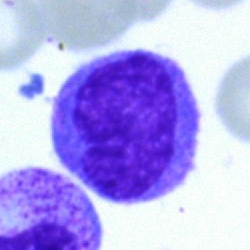Impression — monocyte.